Image size 250×250 · cropped around one cell · bone marrow aspirate smear
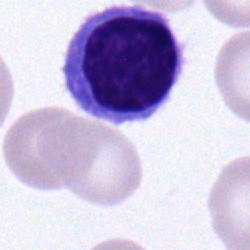 Classification: lymphocyte.